Cropped around one cell · bone marrow aspirate smear · image size 250×250: 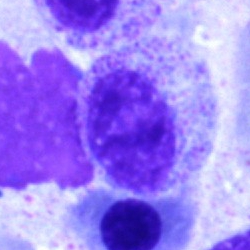Q: Identify the cell.
A: It is a myelocyte.